Peripheral blood smear; Romanowsky-stained; 400 by 400 pixels: 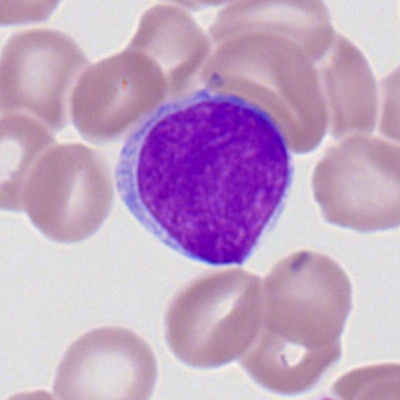

Myeloblast.